Bone marrow smear. Cell of interest centered in the field
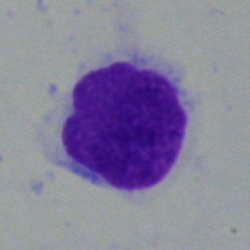

This is a hairy cell.